Bone marrow aspirate smear — 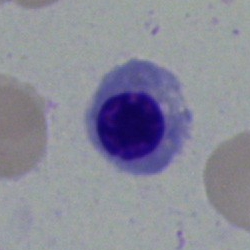

The morphological class is nucleated red blood cell.